Bone marrow aspirate smear; brightfield microscopy, 40× oil immersion:
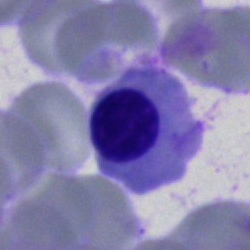

This is a nucleated red cell.